MGG-stained. Bone marrow aspirate smear. 250 by 250 pixels:
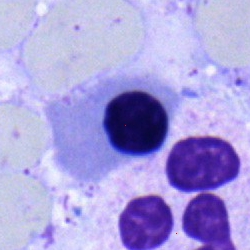Q: Identify the cell.
A: A nucleated red cell.